Bone marrow aspirate smear — 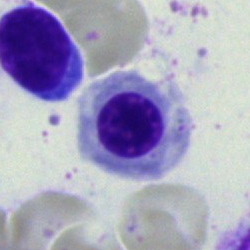

Impression — normoblast.